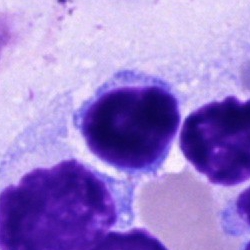 The cell type is lymphocyte.